Bone marrow smear · MGG-stained · brightfield, 40× oil-immersion objective — 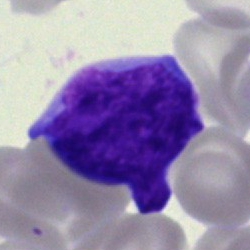

This is a blast.